Bone marrow aspirate smear — 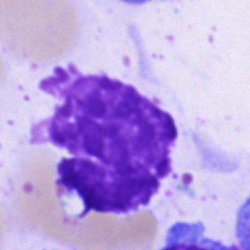
Artifact.